Bone marrow smear.
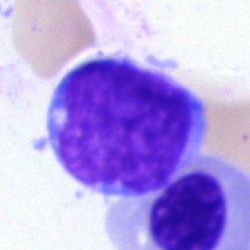
Cell — blast.